Bone marrow smear: 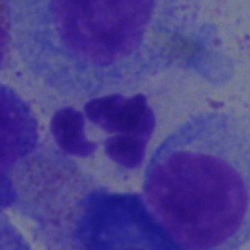
Cell type: neutrophil (segmented).